Field centered on one cell. Bone marrow aspirate smear: 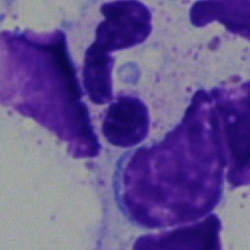
{"cell_type": "segmented neutrophil", "lineage": "myeloid"}